Bone marrow aspirate smear: 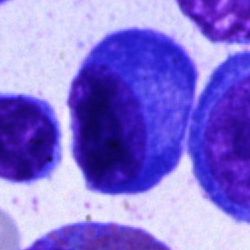
The cell shown is a plasmacyte.